Bone marrow smear:
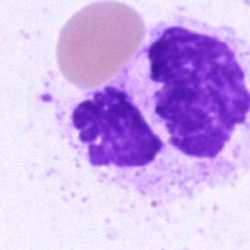Showing an artifact.